Bone marrow smear
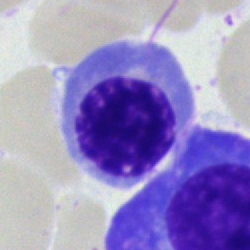Specimen: bone marrow aspirate smear.
Cell type: erythroblast.
Lineage: erythroid.